Field centered on one cell; bone marrow aspirate smear
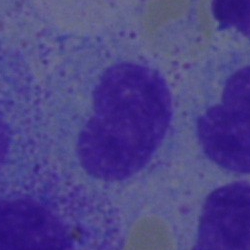 Cell — metamyelocyte.